Bone marrow smear.
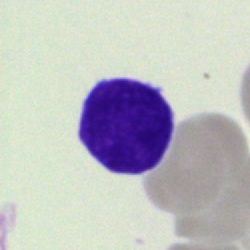
A lymphocyte.